250×250; bone marrow aspirate smear — 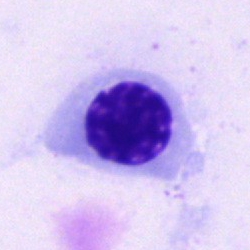

Morphology consistent with a nucleated red cell.